Bone marrow aspirate smear — 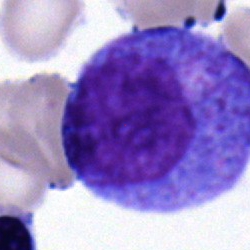

Q: What is shown here?
A: Promyelocyte.